Bone marrow smear:
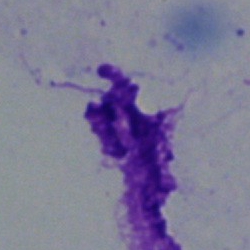Cell — artefact.